Bone marrow aspirate smear.
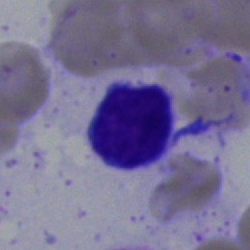 {"cell_type": "lymphocyte", "lineage": "lymphoid"}